Peripheral blood film.
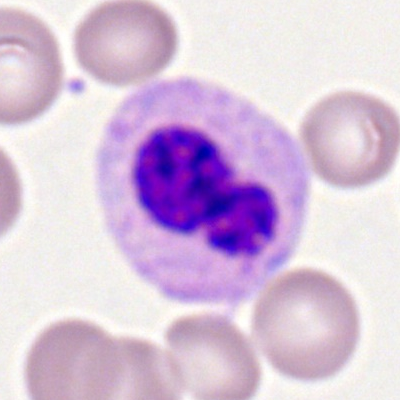Q: What type of cell is this?
A: A neutrophil (segmented).